Romanowsky stain; peripheral blood smear
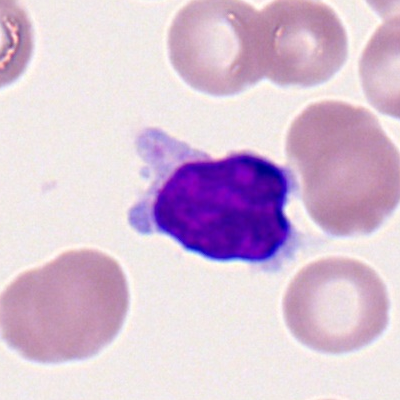
Q: Identify the cell.
A: It is a lymphocyte.